Bone marrow smear. Cell of interest centered in the field. 40× objective, oil immersion — 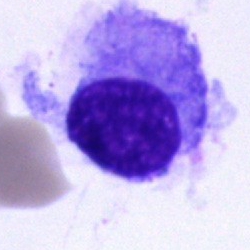
Unidentifiable cell.